Cropped around one cell; MGG-stained; bone marrow smear — 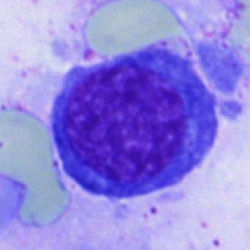

Morphology consistent with a nucleated red cell.